Bone marrow smear:
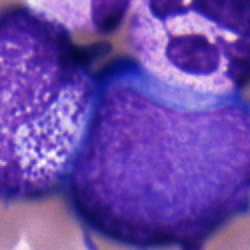 Morphology → blast.